Bone marrow aspirate smear. Cropped around one cell: 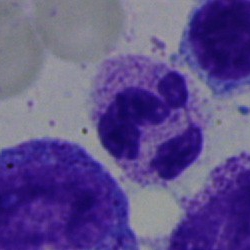

Q: What cell is this?
A: It is a segmented neutrophil.